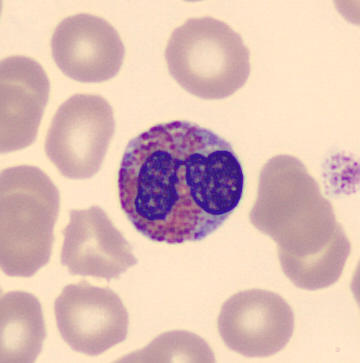
Acquisition: Peripheral blood film; cropped around one cell; CellaVision DM96.

Morphology consistent with an eosinophil.